May-Grünwald-Giemsa stain. Field centered on one cell. Bone marrow smear: 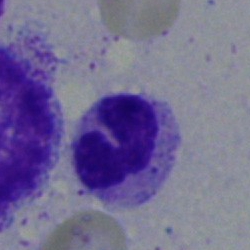Morphology consistent with a stab cell.